Field centered on one cell; bone marrow smear: 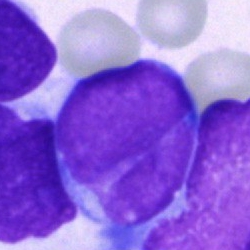A blast cell.